Bone marrow aspirate smear — 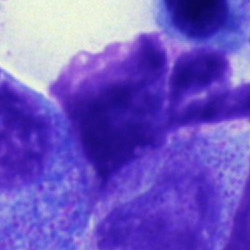

Showing an unidentifiable cell.